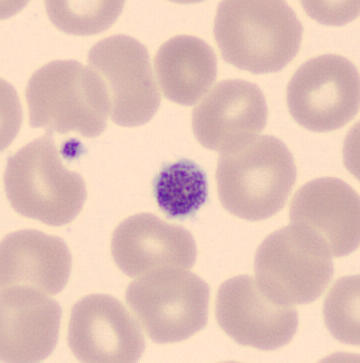

Peripheral blood smear. Morphological class = platelet.